Field centered on one cell · bone marrow aspirate smear
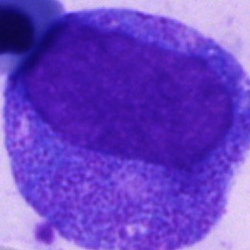
Impression → promyelocyte.